Pappenheim-stained. Bone marrow aspirate smear. Image size 250×250.
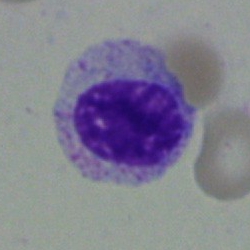 Showing a myelocyte.